Bone marrow smear — 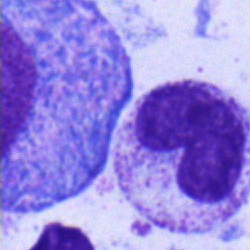Cell type — promyelocyte.